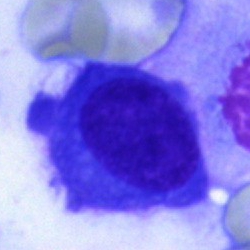 Q: Which cell type is shown here?
A: Plasma cell.